Brightfield, 40× oil-immersion objective; bone marrow smear:
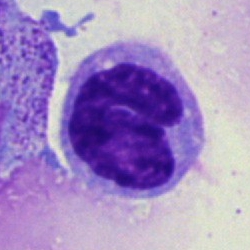

The morphological class is monocyte.